Bone marrow smear — 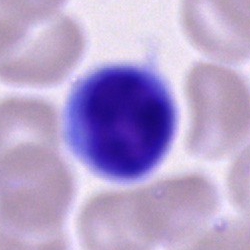 Q: What type of cell is this?
A: This is a lymphocyte.